40× oil immersion · field centered on one cell · bone marrow smear:
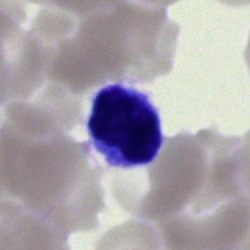
{"cell_type": "lymphocyte", "lineage": "lymphoid"}